40× oil immersion · bone marrow smear — 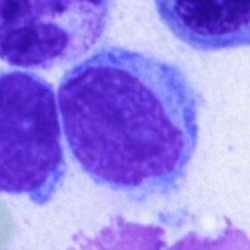

Q: What type of cell is this?
A: It is a hairy cell.